Pappenheim-stained. Bone marrow aspirate smear:
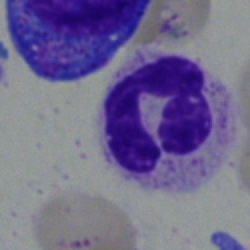

Morphology consistent with a segmented neutrophil.